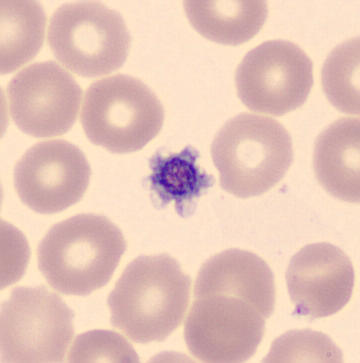
Showing a platelet.